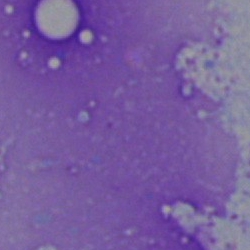
Classification — artefact.